Bone marrow smear
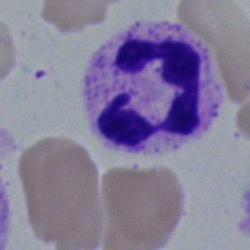
Q: What cell is this?
A: A polymorphonuclear neutrophil.